Bone marrow aspirate smear: 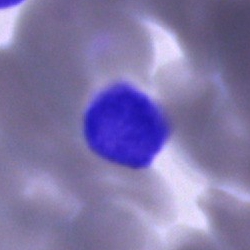 Cell type — artefact.